Bone marrow smear; 40× objective, oil immersion; 250×250 px.
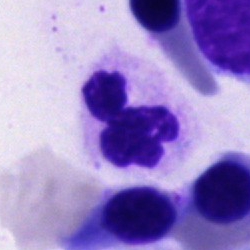

Morphological class — polymorphonuclear neutrophil.